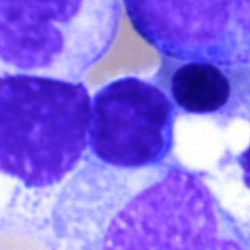Q: What type of cell is this?
A: It is a lymphocyte.